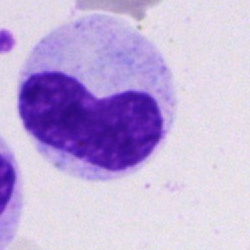

Morphological class = metamyelocyte.